40× oil immersion. Bone marrow smear. 250×250 px — 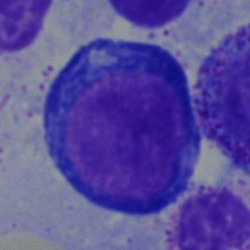 {"cell_type": "pronormoblast", "lineage": "erythroid"}